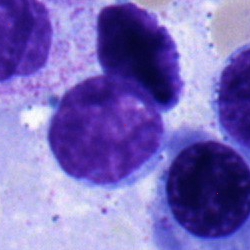Impression — lymphocyte.